Bone marrow aspirate smear:
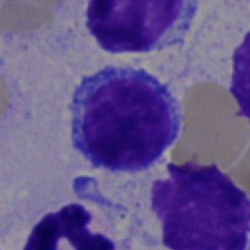
Cell: lymphocyte.